Bone marrow smear: 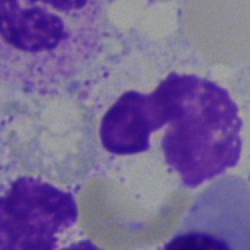Morphology — artifact.